250×250. Cell of interest centered in the field. Bone marrow aspirate smear:
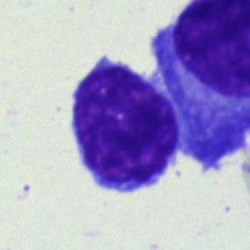

Q: What cell is this?
A: It is a lymphocyte.